Bone marrow smear — 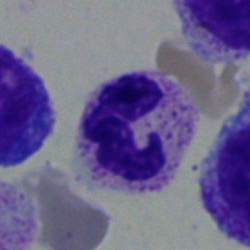

Segmented neutrophil.